Bone marrow smear; cropped around one cell — 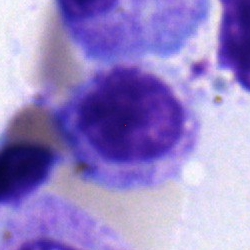 Classification — myelocyte.